Bone marrow aspirate smear. Brightfield microscopy, 40× oil immersion
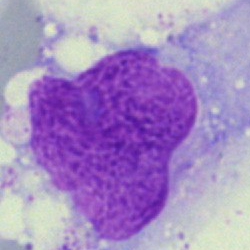 Q: What is shown here?
A: It is an artefact.